Bone marrow smear; 250×250: 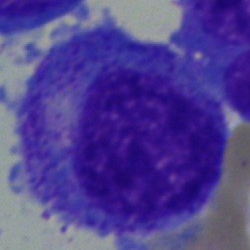

Morphology → promyelocyte.